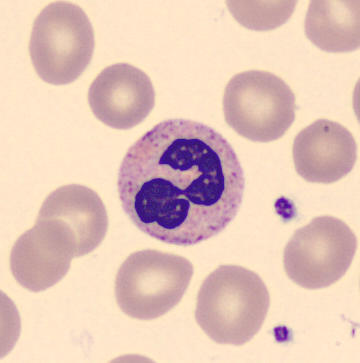
From a peripheral blood smear: a neutrophil (segmented).